Bone marrow aspirate smear: 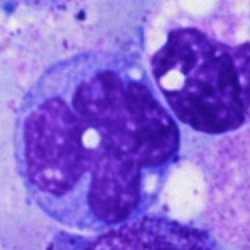
Cell at the center identified as a monocyte.